Single-cell crop. Bone marrow smear. Brightfield, 40× oil-immersion objective:
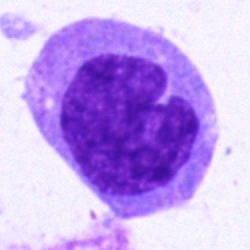 The cell type is monocyte.